Bone marrow smear
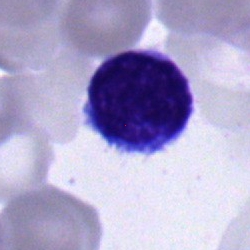
Classification = lymphocyte.